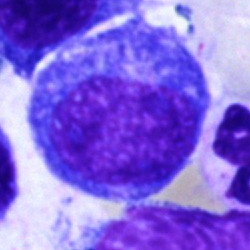

Cell at the center identified as a promyelocyte.